Brightfield, 40× oil-immersion objective. Bone marrow smear. May-Grünwald-Giemsa stain:
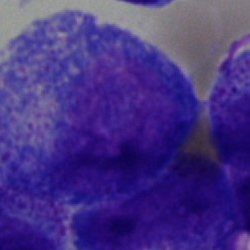
A promyelocyte.